Peripheral blood smear — 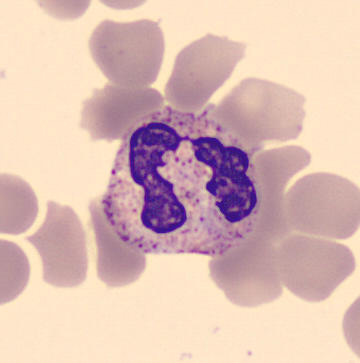Morphology consistent with a neutrophil (segmented).